40× objective, oil immersion. Bone marrow smear. Single-cell crop — 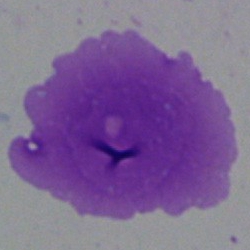 Specimen: bone marrow smear.
Cell: artifact.